250×250 px. Bone marrow aspirate smear: 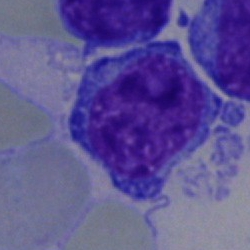
Cell — lymphocyte.